Bone marrow aspirate smear — 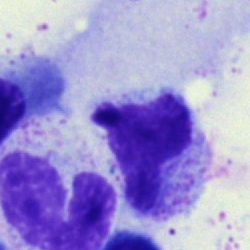

Specimen: bone marrow aspirate smear.
Morphological class: neutrophil (band).
Lineage: myeloid.